MGG-stained. Bone marrow smear: 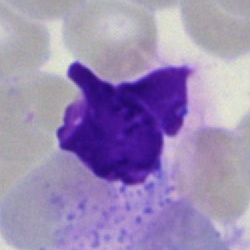

Q: What is shown here?
A: An artifact.